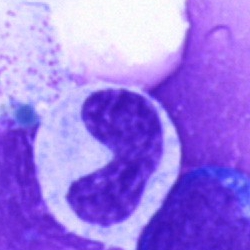 Single-cell crop from a bone marrow smear: stab cell.